Bone marrow aspirate smear
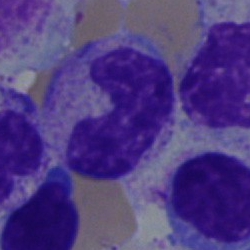 Q: What type of cell is this?
A: A band neutrophil.